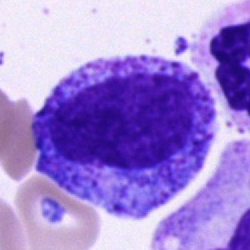Cell type: progranulocyte.